250×250; bone marrow aspirate smear — 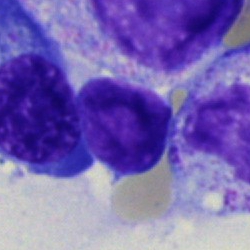

Lymphocyte.